Bone marrow aspirate smear:
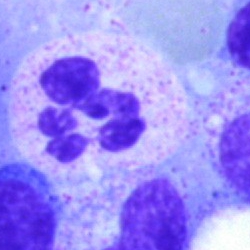

This is a neutrophil (segmented).